Bone marrow aspirate smear:
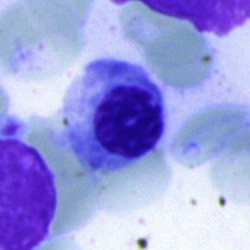Q: What is shown here?
A: It is a nucleated red blood cell.